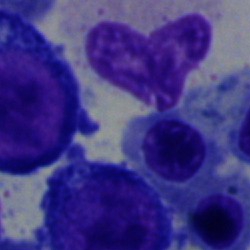 Classification — normoblast.